Pappenheim-stained · bone marrow smear — 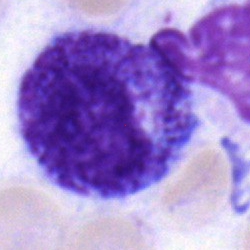
This is a myelocyte.